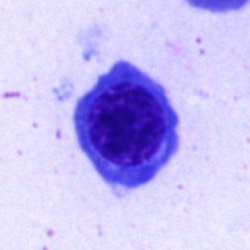Impression — nucleated red blood cell.